Bone marrow aspirate smear:
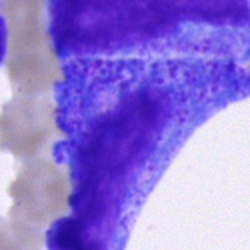 This is a promyelocyte.